May-Grünwald-Giemsa/Pappenheim stain. Bone marrow aspirate smear.
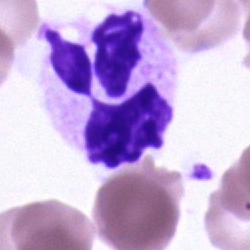
Specimen: bone marrow aspirate smear.
Morphological class: segmented neutrophil.